Bone marrow aspirate smear. Single-cell crop.
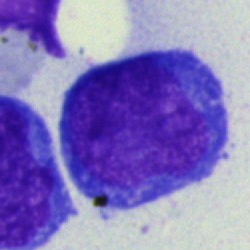Impression → blast.